Bone marrow smear. MGG-stained. Field centered on one cell:
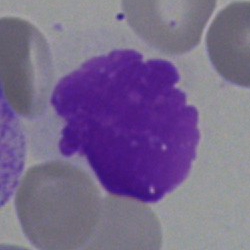 This is an artifact.